Bone marrow smear.
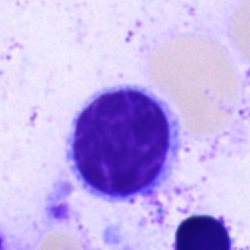Morphological class: lymphocyte.